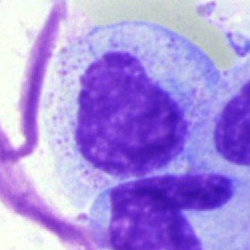 Specimen: bone marrow aspirate smear.
Classification: myelocyte.